Peripheral blood smear: 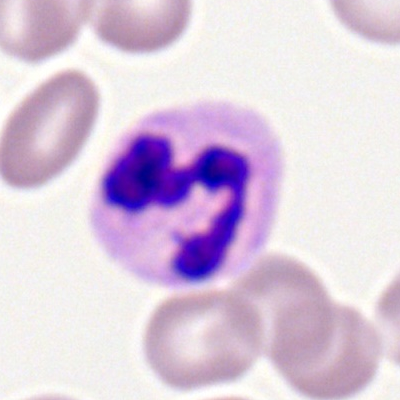
This is a neutrophil (segmented).